250 by 250 pixels · bone marrow aspirate smear:
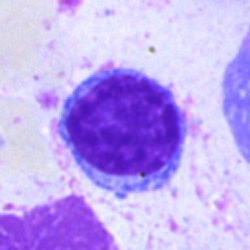
Showing a lymphocyte.